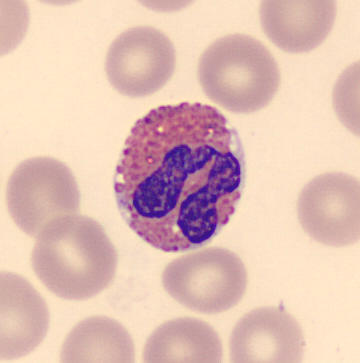

Cell type = eosinophil.